Bone marrow smear:
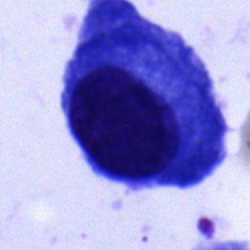
Q: What cell is this?
A: It is a plasmacyte.